Bone marrow smear.
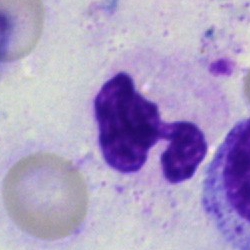
Impression — polymorphonuclear neutrophil.